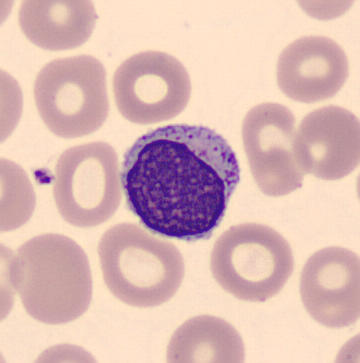 Preparation: Peripheral blood film. The cell shown is a lymphocyte.